Bone marrow smear
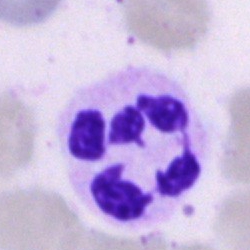

A neutrophil (segmented).